Bone marrow smear
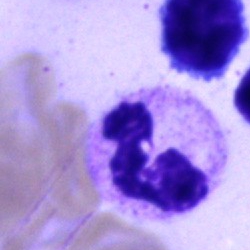 Impression → segmented neutrophil.